May-Grünwald-Giemsa stain · bone marrow smear: 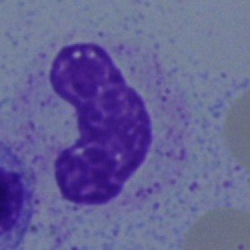
Morphology consistent with a neutrophil (band).